Brightfield microscopy, 40× oil immersion; cell of interest centered in the field; bone marrow aspirate smear.
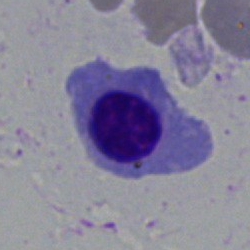

The classification is erythroblast.